250×250 · bone marrow smear · May-Grünwald-Giemsa stain
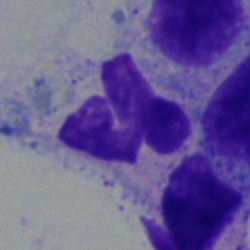
Neutrophil (segmented).